Cell of interest centered in the field. Bone marrow smear — 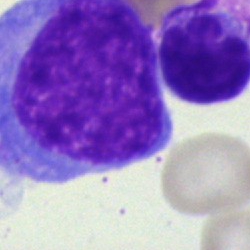

Q: What cell is this?
A: A blast.